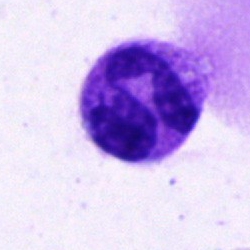

Q: Identify the cell.
A: A neutrophil (segmented).